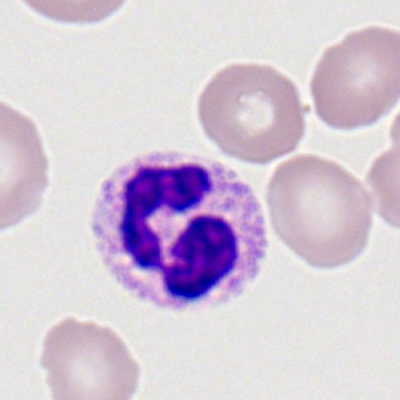
Morphology → neutrophil (segmented).